Bone marrow aspirate smear: 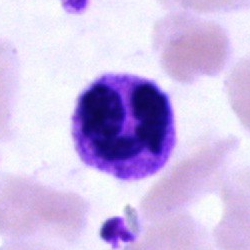

Specimen: bone marrow smear.
Cell type: segmented neutrophil.
Lineage: myeloid.